Bone marrow smear
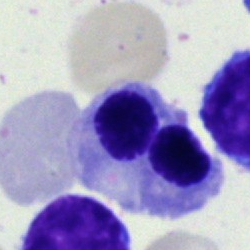Cell type: erythroblast.